Peripheral blood film: 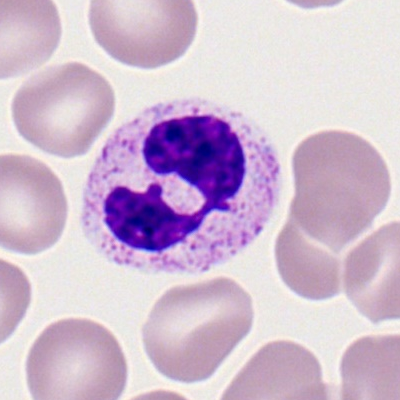
Specimen: peripheral blood film.
Classification: segmented neutrophil.